Bone marrow aspirate smear:
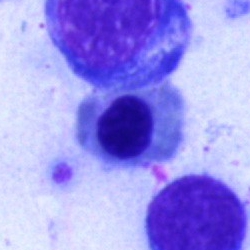 Cell: erythroblast.